Bone marrow smear — 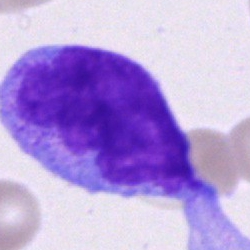

Cell at the center identified as a blast.